Cell of interest centered in the field; bone marrow smear.
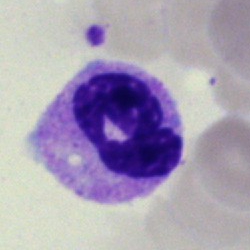
Cell at the center identified as a segmented neutrophil.